Bone marrow smear; May-Grünwald-Giemsa stain — 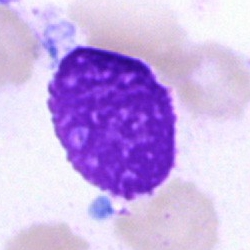
The cell is artifact.